MGG-stained · bone marrow smear — 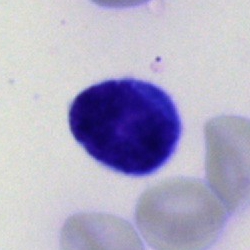 Morphology — lymphocyte.